Cell of interest centered in the field · bone marrow smear · May-Grünwald-Giemsa stain.
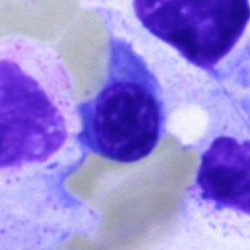 This is an erythroblast.